Bone marrow aspirate smear
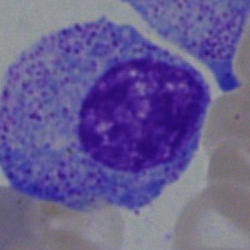 {"cell_type": "myelocyte", "lineage": "myeloid"}